Bone marrow smear. Brightfield, 40× oil-immersion objective — 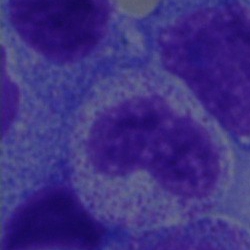 Cell at the center identified as a metamyelocyte.